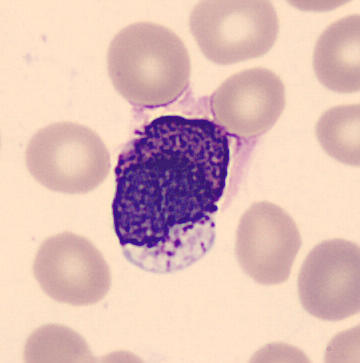 Acquisition: Peripheral blood smear. Q: What type of cell is this?
A: It is a basophilic granulocyte.